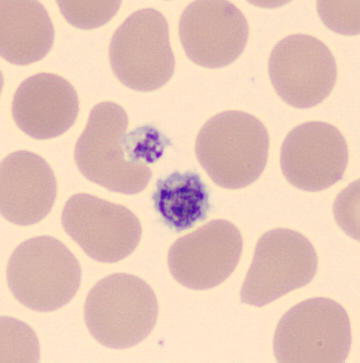 Impression → thrombocyte. Image: May-Grünwald-Giemsa-stained · 360×363 · peripheral blood smear.